Bone marrow smear; Pappenheim-stained: 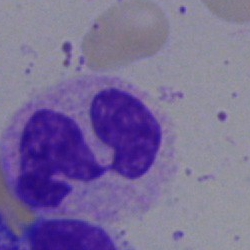 Cell at the center identified as a segmented neutrophil.